MGG-stained · bone marrow aspirate smear — 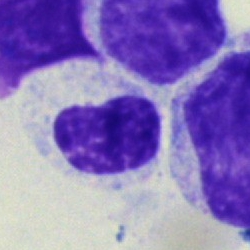

Classification = metamyelocyte.